Peripheral blood film:
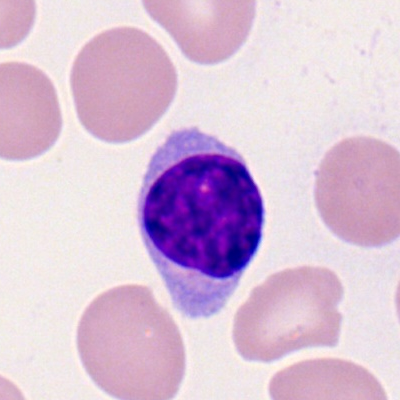

Myeloid blast.